Image size 250×250. Bone marrow smear
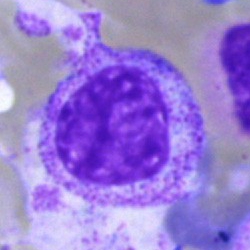 Classification — myelocyte.